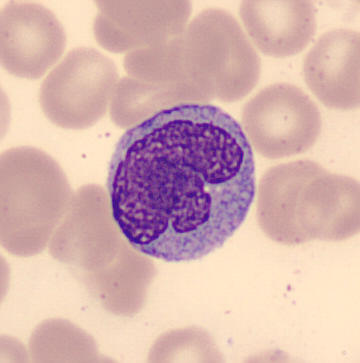
Preparation: Peripheral blood film. Imaged on a CellaVision DM96 analyser. Identified as a monocyte.